May-Grünwald-Giemsa/Pappenheim stain; bone marrow smear
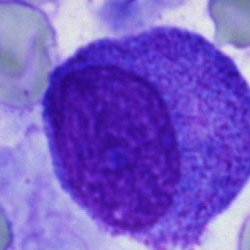Specimen: bone marrow smear.
Cell type: progranulocyte.